Single-cell crop · peripheral blood film
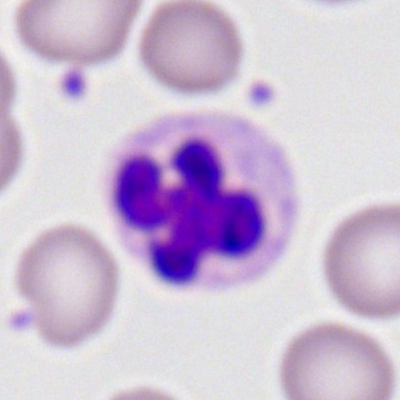 Specimen: peripheral blood film.
Cell: neutrophil (segmented).